Cropped around one cell. Pappenheim-stained. Bone marrow smear:
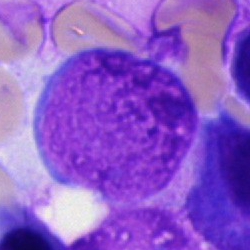 An artefact.